Bone marrow aspirate smear · cropped around one cell · May-Grünwald-Giemsa stain: 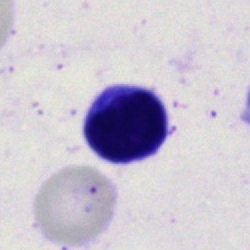
Cell at the center identified as a lymphocyte.